Bone marrow aspirate smear
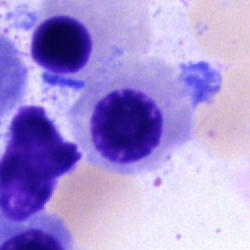

Morphological class: nucleated red cell.